May-Grünwald-Giemsa/Pappenheim stain. Bone marrow aspirate smear. Cell of interest centered in the field.
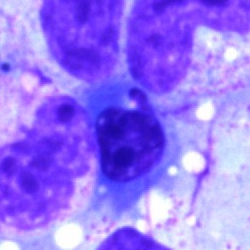
Q: What is shown here?
A: This is a nucleated red cell.